MGG stain; peripheral blood film.
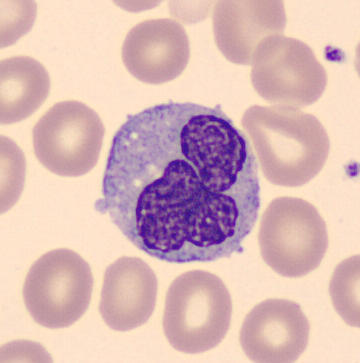

Specimen: peripheral blood smear.
Cell type: monocyte.
Lineage: myeloid.